Bone marrow smear
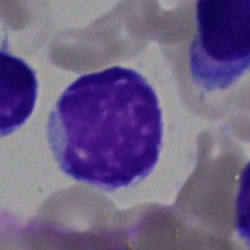

Lymphocyte.